Bone marrow aspirate smear.
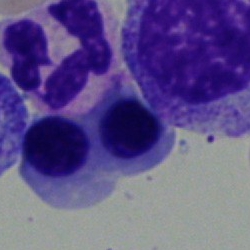
Morphology consistent with an erythroblast.